Bone marrow aspirate smear; 40× objective, oil immersion: 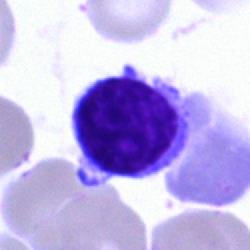
Cell at the center identified as a lymphocyte.